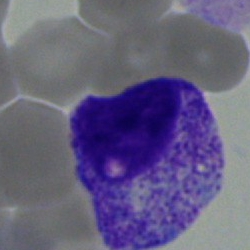

The cell shown is a myelocyte.